Bone marrow aspirate smear; single-cell crop; 250 by 250 pixels:
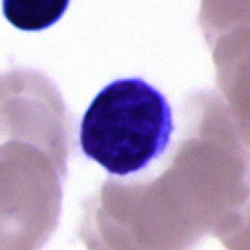Cell at the center identified as a lymphocyte.